Image size 250×250 · brightfield, 40× oil-immersion objective · bone marrow aspirate smear: 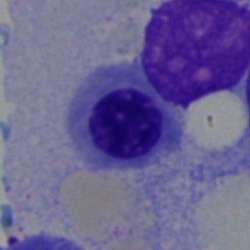

Cell — nucleated red blood cell.